Bone marrow smear. May-Grünwald-Giemsa/Pappenheim stain.
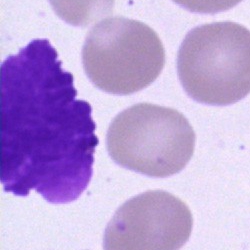Impression — artifact.